Bone marrow aspirate smear:
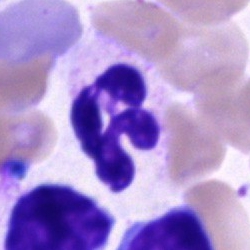
The cell is neutrophil (segmented).